Brightfield microscopy, 40× oil immersion · bone marrow smear — 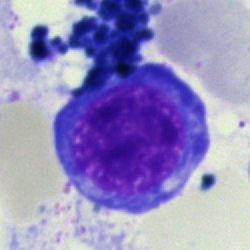
Impression → nucleated red cell.